Brightfield microscopy, 40× oil immersion; bone marrow aspirate smear:
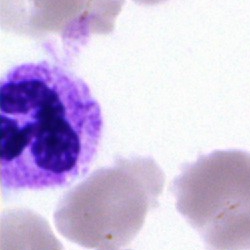

Showing a neutrophil (segmented).